Image size 250×250 · bone marrow smear
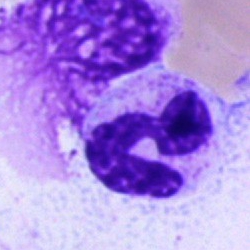
A lymphocyte.